May-Grünwald-Giemsa stain · bone marrow aspirate smear: 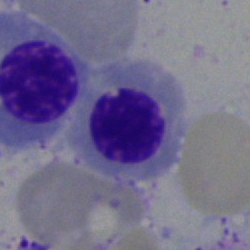
An erythroblast.